Cropped around one cell; bone marrow aspirate smear; brightfield microscopy, 40× oil immersion: 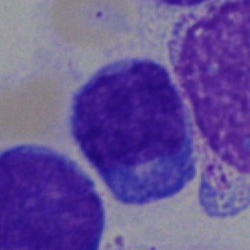Q: What is shown here?
A: It is a lymphocyte.